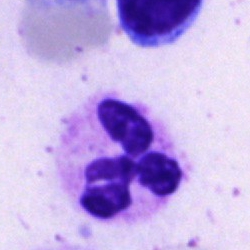Cell type — polymorphonuclear neutrophil.